Bone marrow smear — 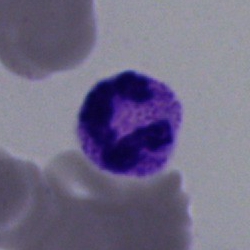

Neutrophil (segmented).